Bone marrow smear: 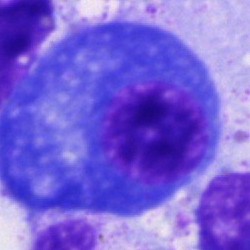This is a plasma cell.